Bone marrow aspirate smear — 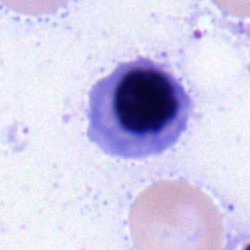 Morphological class — normoblast.